Cell of interest centered in the field · bone marrow smear:
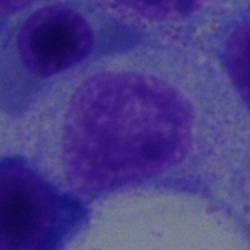 Morphology consistent with a myelocyte.